Bone marrow aspirate smear — 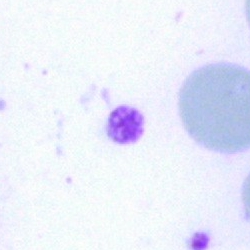Showing an artefact.